Bone marrow smear:
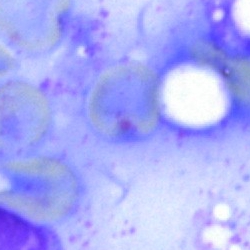
Q: What is shown here?
A: An artefact.